Bone marrow aspirate smear: 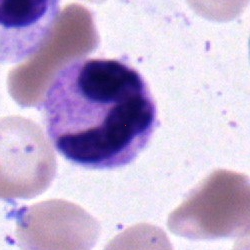 Neutrophil (segmented).